Bone marrow smear — 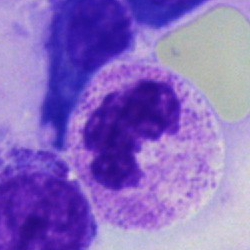 Morphology → neutrophil (segmented).